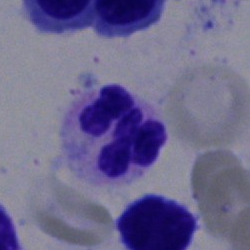

Q: What cell is this?
A: A neutrophil (segmented).